Bone marrow aspirate smear — 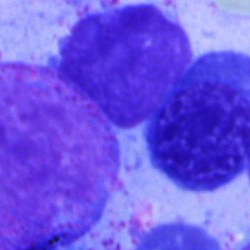 A lymphocyte.